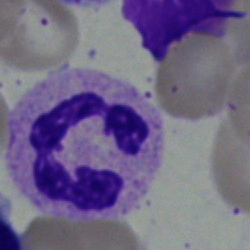

Q: Which cell type is shown here?
A: Segmented neutrophil.